250×250; bone marrow smear.
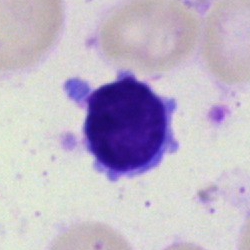

Cell type = lymphocyte.